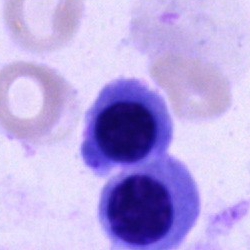This is a nucleated red cell.